Bone marrow aspirate smear
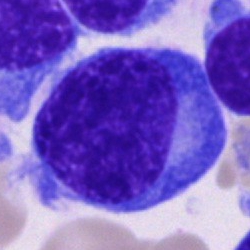 Impression → plasma cell.